Bone marrow smear.
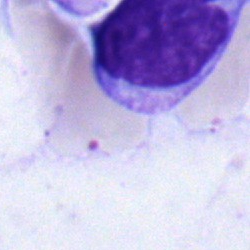Q: What cell is this?
A: It is a monocyte.